Bone marrow aspirate smear.
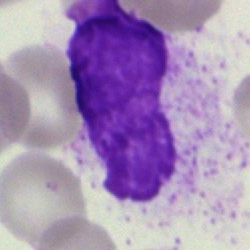
Cell type: artifact.